Bone marrow smear
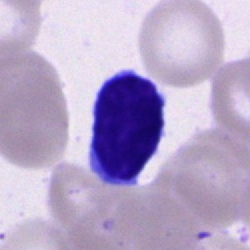
Specimen: bone marrow smear.
Cell: lymphocyte.
Lineage: lymphoid.